Bone marrow smear · field centered on one cell: 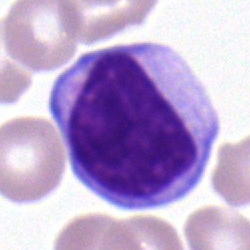Q: What is the morphological classification of this cell?
A: This is a lymphocyte.